Bone marrow smear.
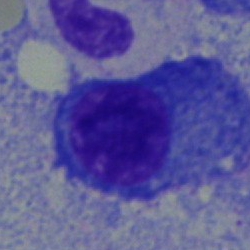 A plasma cell.